Bone marrow aspirate smear
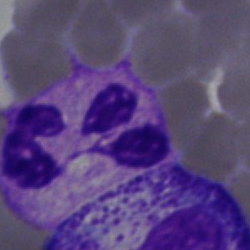 Morphology → polymorphonuclear neutrophil.